Bone marrow aspirate smear.
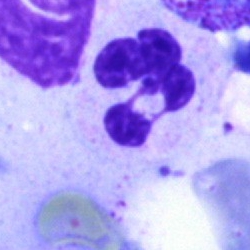A neutrophil (segmented).